Bone marrow smear:
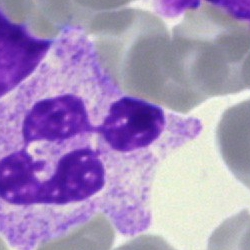
Morphology consistent with a neutrophil (segmented).